May-Grünwald-Giemsa stain · single-cell crop · bone marrow aspirate smear.
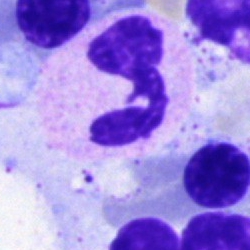

Classification: segmented neutrophil.